Pappenheim-stained · bone marrow aspirate smear:
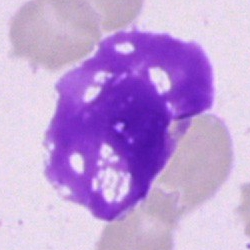Cell type = artifact.